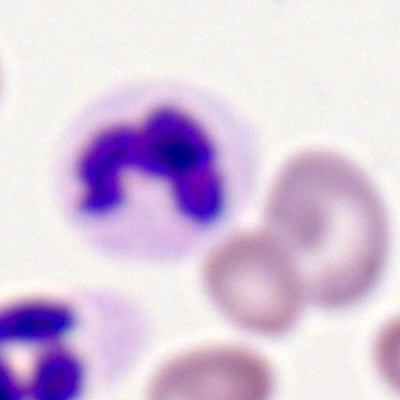Specimen: peripheral blood film.
Classification: segmented neutrophil.